Single-cell crop; bone marrow smear; 250 by 250 pixels:
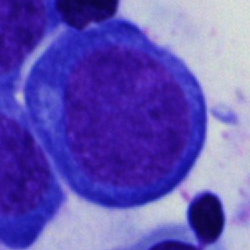
The classification is proerythroblast.